MGG-stained. Bone marrow smear
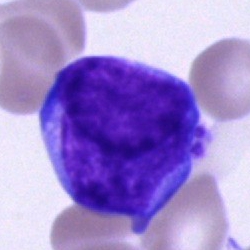

The cell is blast cell.